Field centered on one cell. Bone marrow smear — 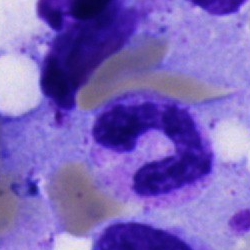 {"cell_type": "band neutrophil"}